Field centered on one cell · bone marrow smear — 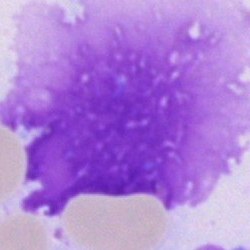

Specimen: bone marrow smear.
Classification: artifact.